Bone marrow smear:
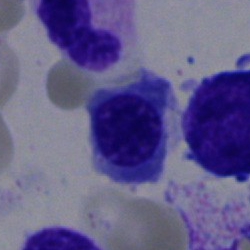

Nucleated red blood cell.